Bone marrow smear.
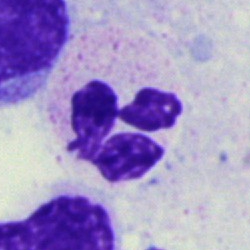 Classification: neutrophil (segmented).